Bone marrow smear — 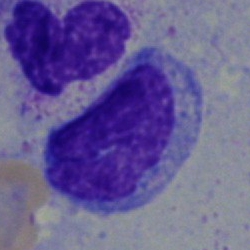
A lymphocyte.